Image size 250×250. Bone marrow aspirate smear. Brightfield, 40× oil-immersion objective:
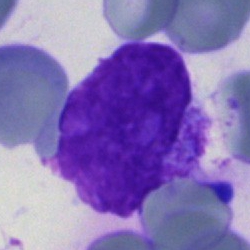

Cell at the center identified as an artefact.